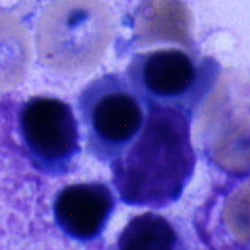

Q: What is shown here?
A: It is a normoblast.